Bone marrow aspirate smear.
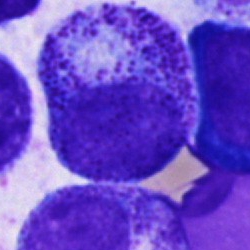

Cell type — promyelocyte.